40× oil immersion · 250 by 250 pixels · bone marrow aspirate smear:
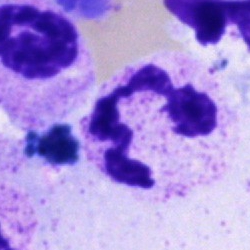Cell type = polymorphonuclear neutrophil.